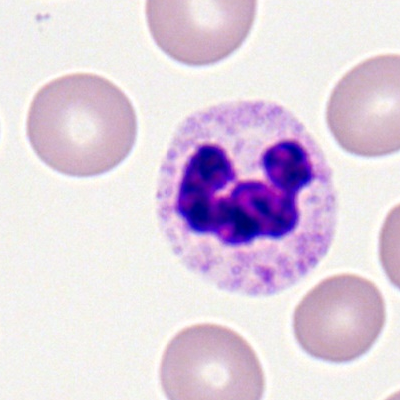

Cell = polymorphonuclear neutrophil.